Brightfield, 40× oil-immersion objective. Bone marrow aspirate smear: 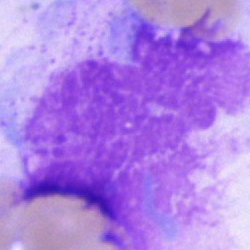This is an artefact.